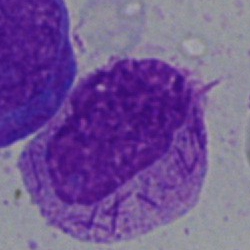 Classification = faggot cell.